Bone marrow aspirate smear
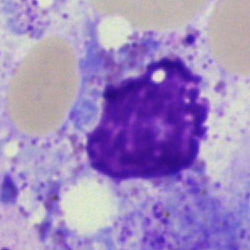
Classification — artifact.